Bone marrow aspirate smear — 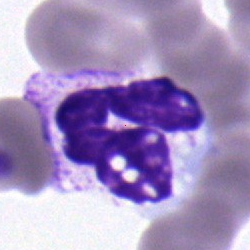
Q: What is shown here?
A: A polymorphonuclear neutrophil.